Bone marrow smear.
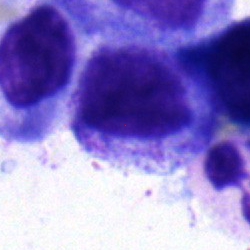{"cell_type": "myelocyte"}